Brightfield, 40× oil-immersion objective · bone marrow aspirate smear.
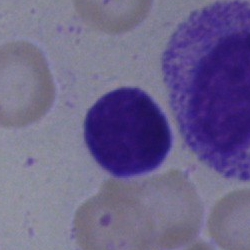
Specimen: bone marrow smear.
Cell type: lymphocyte.